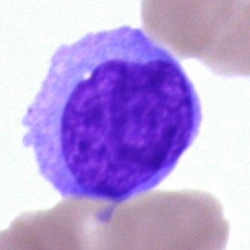
Cell: blast.